Image size 250×250. Single-cell crop. Bone marrow aspirate smear
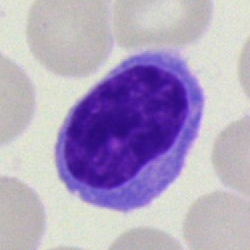 Classification — lymphocyte.